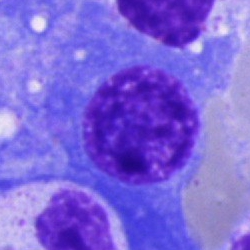Specimen: bone marrow smear.
Cell: plasma cell.
Lineage: lymphoid.